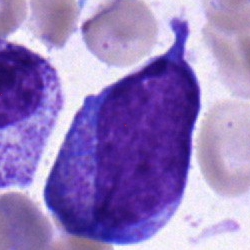
The morphological class is progranulocyte.